Peripheral blood film: 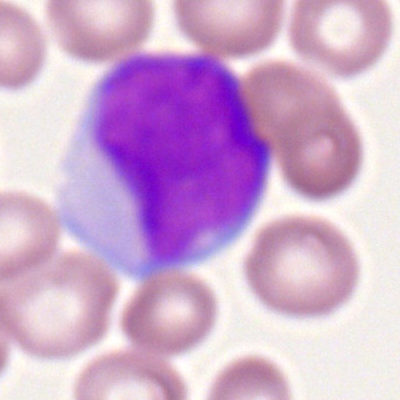
Morphology consistent with a myeloblast.